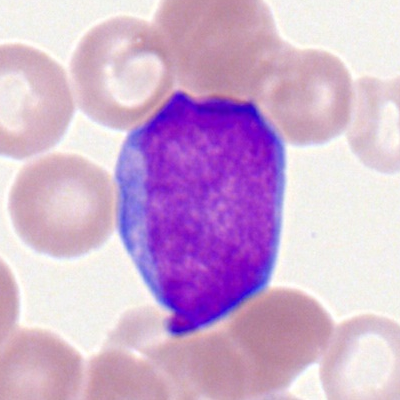Single-cell crop from a peripheral blood smear: myeloblast.